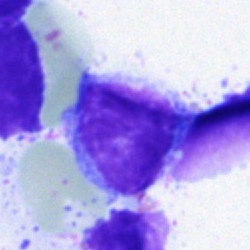
{"cell_type": "lymphocyte", "lineage": "lymphoid"}